Peripheral blood film: 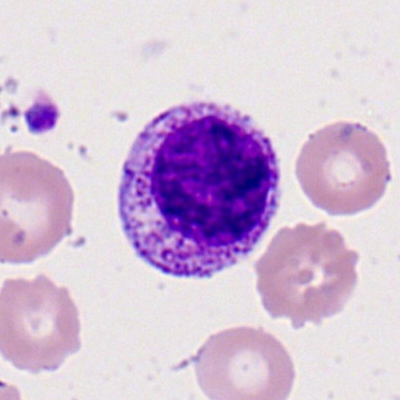Morphology → myelocyte.